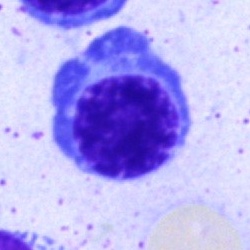The cell is nucleated red blood cell.